Bone marrow smear; cropped around one cell; 40× oil immersion: 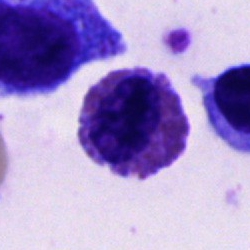Morphology — eosinophilic granulocyte.